Bone marrow aspirate smear. 250×250 px. Field centered on one cell:
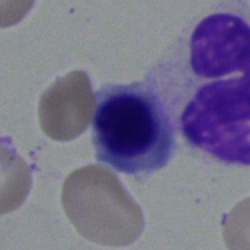
Impression — nucleated red cell.